Pappenheim-stained; bone marrow aspirate smear:
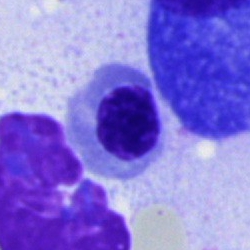

Q: What cell is this?
A: It is a normoblast.